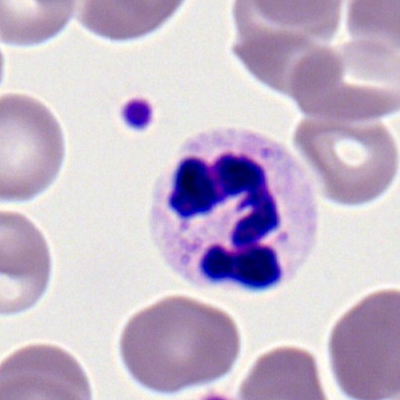
The classification is polymorphonuclear neutrophil.